Bone marrow aspirate smear
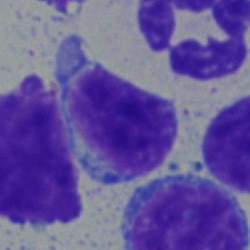
{"cell_type": "plasmacyte", "lineage": "lymphoid"}